100× oil immersion · peripheral blood smear — 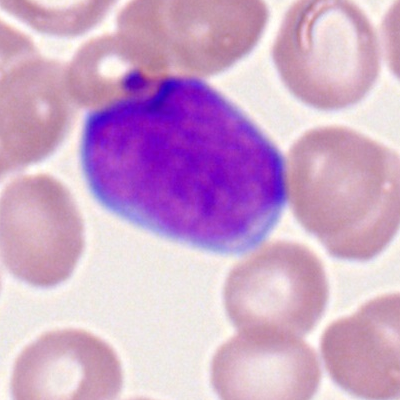 Morphology → myeloblast.